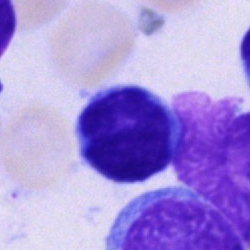
A lymphocyte.